Bone marrow aspirate smear:
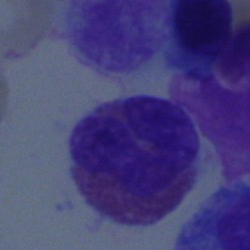
The cell shown is an eosinophil.